250 by 250 pixels. Bone marrow aspirate smear:
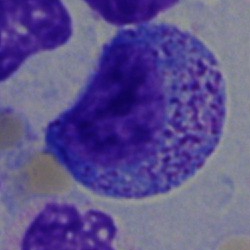

{"cell_type": "promyelocyte", "lineage": "myeloid"}